Romanowsky stain. Cropped around one cell. Peripheral blood smear: 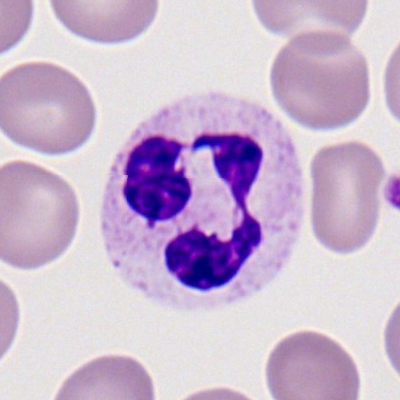

Q: What is the morphological classification of this cell?
A: Polymorphonuclear neutrophil.